Bone marrow aspirate smear
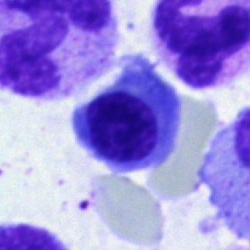Morphology — nucleated red blood cell.